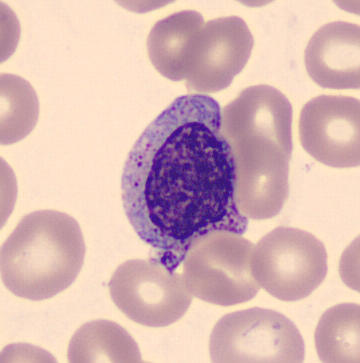
Classification: myelocyte.
Peripheral blood film.